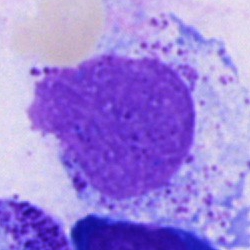

Q: What is shown here?
A: An artifact.